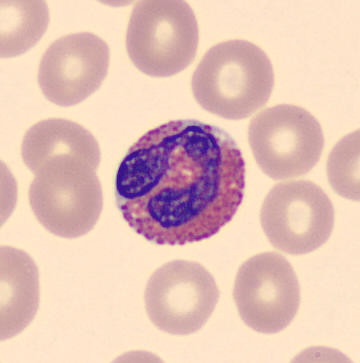 The cell shown is an eosinophilic granulocyte.
Acquisition: Peripheral blood film. CellaVision DM96.